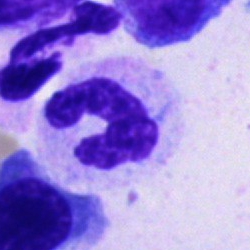
The cell shown is a polymorphonuclear neutrophil.